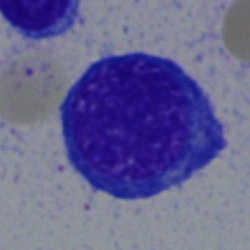

Single-cell crop from a bone marrow smear: nucleated red cell.